Bone marrow smear — 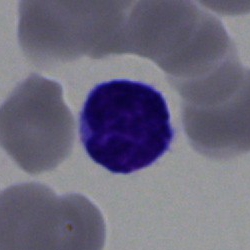
Q: Which cell type is shown here?
A: This is a lymphocyte.